Bone marrow smear — 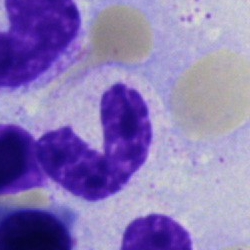Q: What type of cell is this?
A: A neutrophil (segmented).